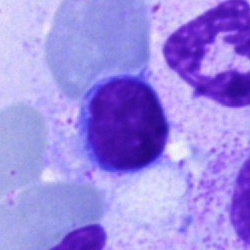The cell is lymphocyte.